Peripheral blood film
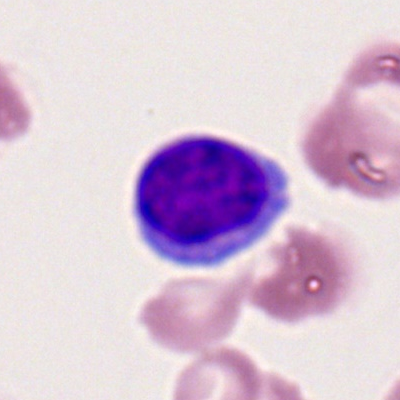
Q: What is the morphological classification of this cell?
A: Lymphocyte.